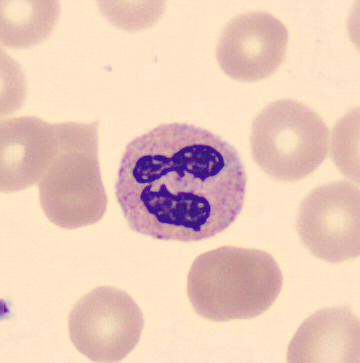

Image: Peripheral blood film.
{"cell_type": "polymorphonuclear neutrophil", "lineage": "myeloid"}